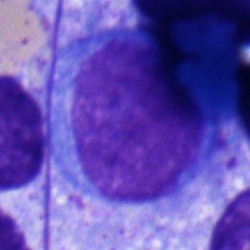 Morphological class — lymphocyte.